Bone marrow smear: 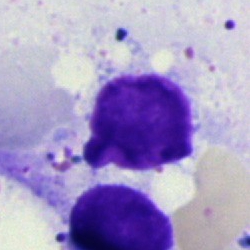Q: What is shown here?
A: An artifact.